Pappenheim-stained; bone marrow aspirate smear; brightfield microscopy, 40× oil immersion
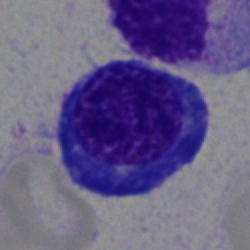

The morphological class is erythroblast.